Bone marrow smear: 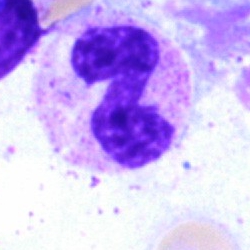A segmented neutrophil.